Bone marrow smear · 40× oil immersion
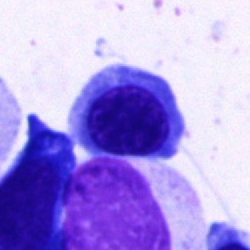

Q: What is the morphological classification of this cell?
A: A normoblast.